May-Grünwald-Giemsa/Pappenheim stain · 40× oil immersion · bone marrow smear.
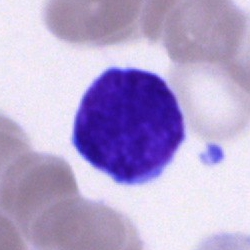 Lymphocyte.